40× oil immersion. Bone marrow aspirate smear:
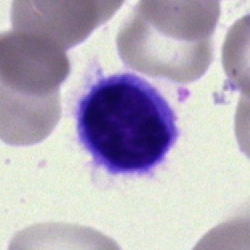

Q: What is shown here?
A: This is a lymphocyte.